Bone marrow smear: 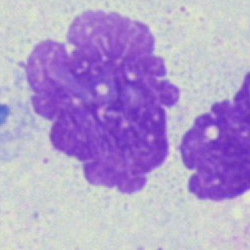

The cell shown is an artefact.